Cell of interest centered in the field; bone marrow aspirate smear: 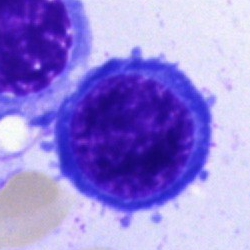
A nucleated red blood cell.